Brightfield microscopy, 40× oil immersion · bone marrow aspirate smear: 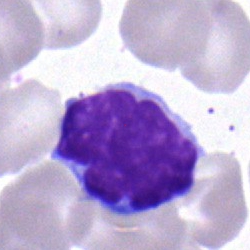The cell shown is a lymphocyte.